Bone marrow smear · image size 250×250.
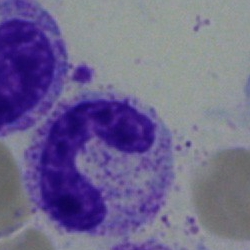{"cell_type": "segmented neutrophil", "lineage": "myeloid"}